Bone marrow aspirate smear — 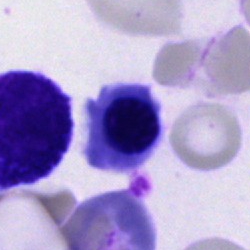
{"cell_type": "erythroblast", "lineage": "erythroid"}